Bone marrow smear
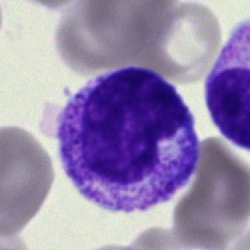

{"cell_type": "metamyelocyte"}